Bone marrow aspirate smear. Cell of interest centered in the field — 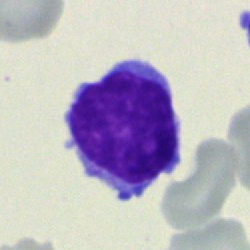 Showing a lymphocyte.